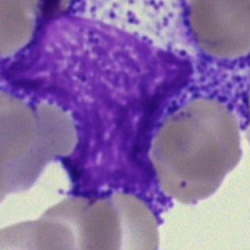 The cell shown is an artifact.